Peripheral blood film · Romanowsky-type stain.
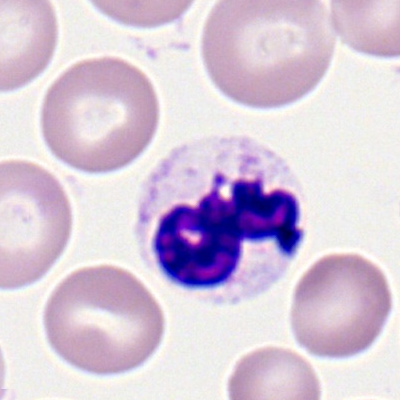 Impression → polymorphonuclear neutrophil.